Bone marrow aspirate smear. May-Grünwald-Giemsa/Pappenheim stain.
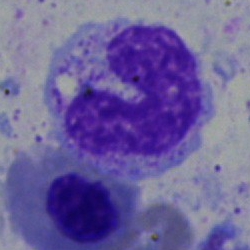 Specimen: bone marrow smear.
Cell type: monocyte.